40× oil immersion. Bone marrow aspirate smear
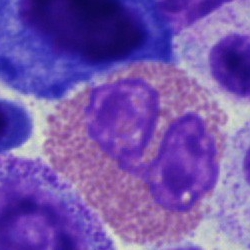Morphology → eosinophil.